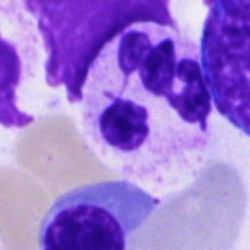

Morphology — neutrophil (segmented).